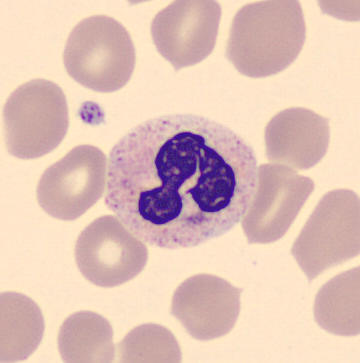Acquisition: Peripheral blood film · automated cell imaging (CellaVision DM96). Morphology consistent with a segmented neutrophil.